Bone marrow aspirate smear — 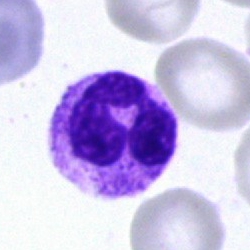Morphology consistent with a neutrophil (segmented).